Field centered on one cell; image size 250×250; bone marrow smear — 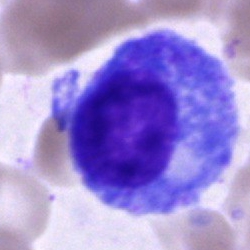{"cell_type": "progranulocyte", "lineage": "myeloid"}